Bone marrow smear.
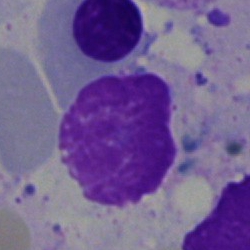
Q: What is shown here?
A: Artifact.